Peripheral blood smear — 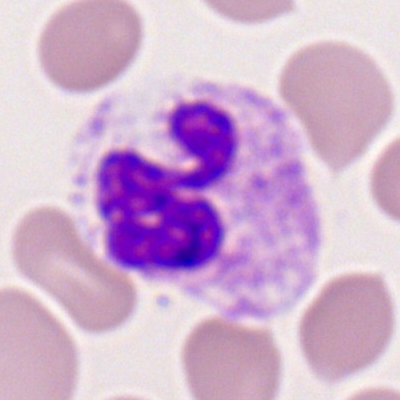

Specimen: peripheral blood smear.
Classification: polymorphonuclear neutrophil.